Pappenheim-stained; bone marrow smear:
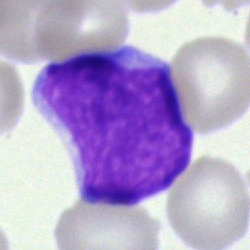

Specimen: bone marrow aspirate smear.
Classification: blast.